250×250 px · May-Grünwald-Giemsa stain · bone marrow smear.
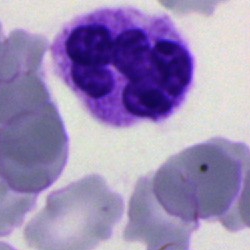

Q: What is shown here?
A: A polymorphonuclear neutrophil.